Bone marrow smear: 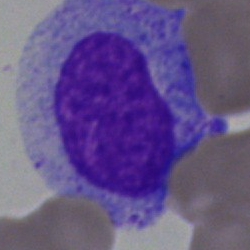Cell type — artifact.